Bone marrow aspirate smear. Field centered on one cell. 250×250
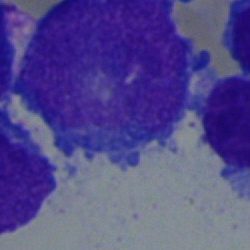
Morphology consistent with a blast.